Bone marrow smear · MGG-stained.
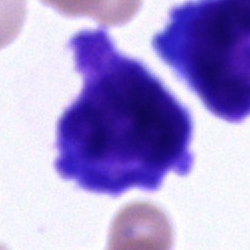
This is an unidentifiable cell.